Bone marrow aspirate smear · Pappenheim-stained: 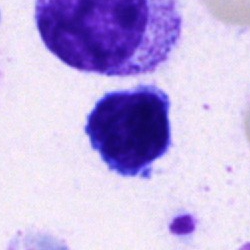 A lymphocyte.